Brightfield, 40× oil-immersion objective; cell of interest centered in the field; bone marrow aspirate smear: 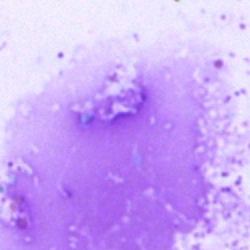

Impression — artifact.